Bone marrow smear.
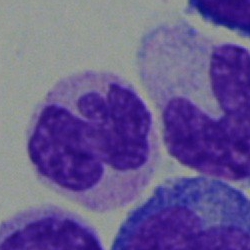
Q: Identify the cell.
A: A segmented neutrophil.